Bone marrow smear. Cropped around one cell: 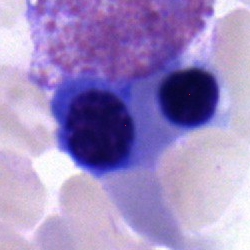
Morphological class: nucleated red cell.